Bone marrow aspirate smear — 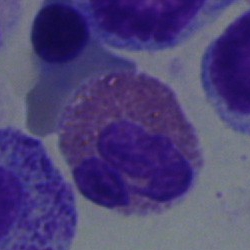Morphological class — eosinophilic granulocyte.